Bone marrow aspirate smear — 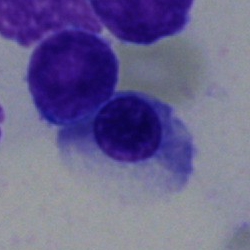 Morphological class = nucleated red cell.